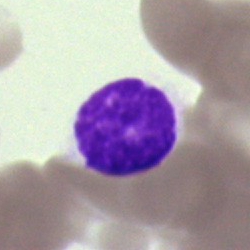A lymphocyte.